Field centered on one cell; 40× objective, oil immersion; bone marrow aspirate smear — 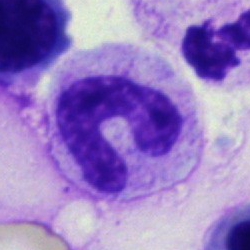Showing a neutrophil (band).